May-Grünwald-Giemsa/Pappenheim stain. Cropped around one cell. Bone marrow smear:
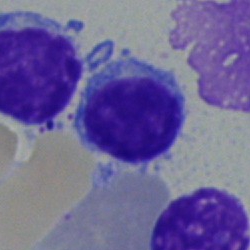 Q: What is shown here?
A: A lymphocyte.